250 by 250 pixels · bone marrow smear · field centered on one cell: 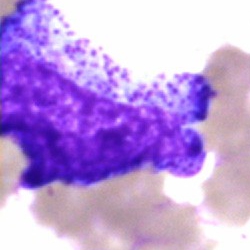
Specimen: bone marrow smear.
Classification: progranulocyte.
Lineage: myeloid.